Bone marrow smear — 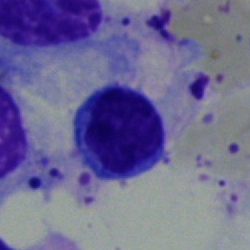Cell at the center identified as a lymphocyte.